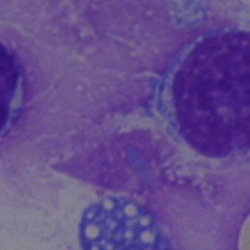 Q: What is shown here?
A: This is an artifact.